Bone marrow smear: 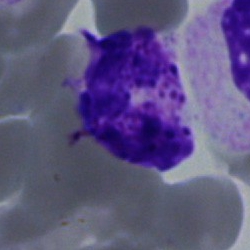

Q: What is shown here?
A: This is a basophilic granulocyte.